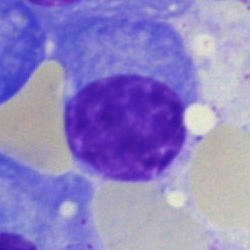 The cell shown is a plasmacyte.